Bone marrow aspirate smear: 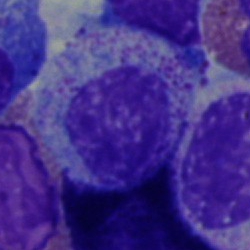
Impression → myelocyte.